May-Grünwald-Giemsa/Pappenheim stain · bone marrow aspirate smear: 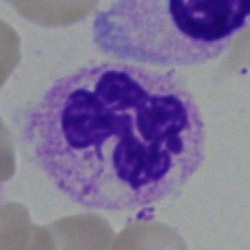

Cell type: segmented neutrophil.